Bone marrow smear:
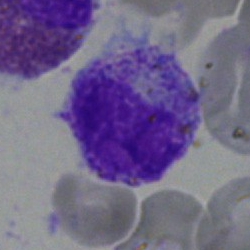
Impression → metamyelocyte.